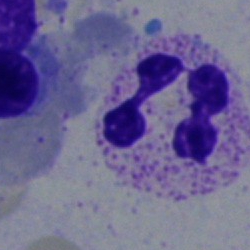 Cell: segmented neutrophil.